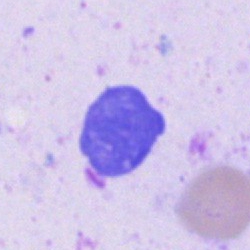 Q: What is shown here?
A: It is an artefact.